Bone marrow smear — 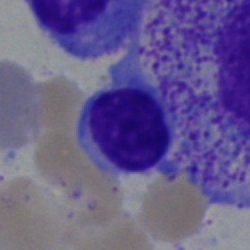Q: Which cell type is shown here?
A: Lymphocyte.